Bone marrow aspirate smear — 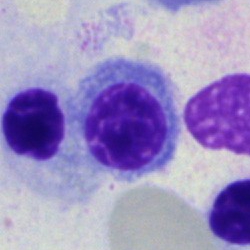
Cell type — erythroblast.